Bone marrow aspirate smear:
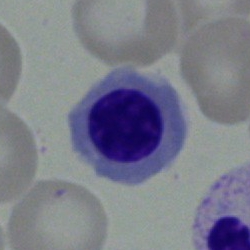Specimen: bone marrow aspirate smear.
Cell: erythroblast.